Bone marrow smear:
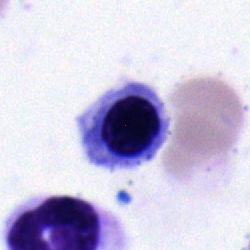The cell shown is a normoblast.